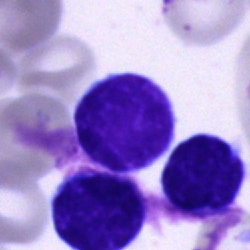
Single-cell crop from a bone marrow smear: lymphocyte.